Pappenheim-stained; bone marrow smear; cell of interest centered in the field
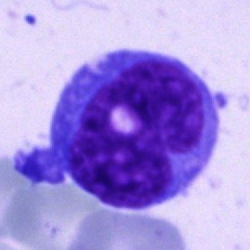 Cell type: blast.